40× oil immersion. Bone marrow smear. 250×250 px — 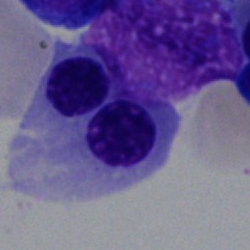
Morphological class — normoblast.